250×250. Bone marrow smear — 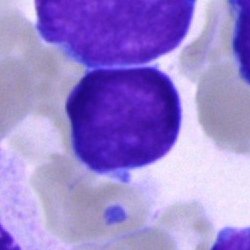
The cell shown is a blast.